Peripheral blood smear — 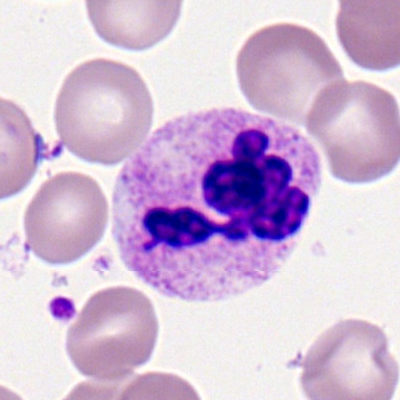
The cell is neutrophil (segmented).